40× oil immersion; bone marrow smear; field centered on one cell
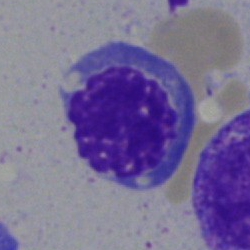{"cell_type": "erythroblast", "lineage": "erythroid"}